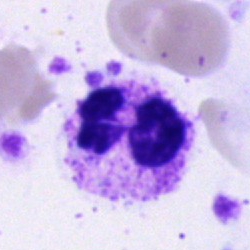Showing a polymorphonuclear neutrophil.